Bone marrow smear.
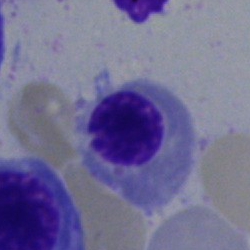

Q: What type of cell is this?
A: Erythroblast.